Bone marrow aspirate smear
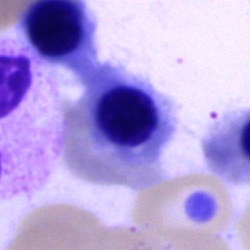Classification = normoblast.